Bone marrow smear
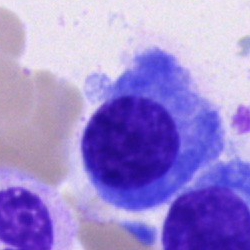

Cell — plasma cell.